Bone marrow aspirate smear — 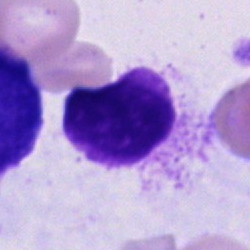An artefact.